Single-cell crop; bone marrow smear; 250×250
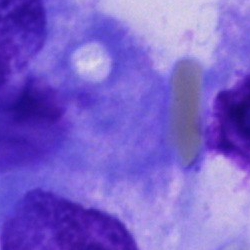 Other cell.